Bone marrow aspirate smear · image size 250×250
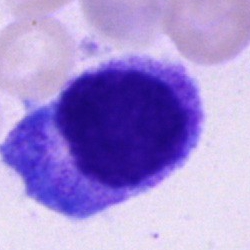 Specimen: bone marrow smear.
Morphological class: progranulocyte.